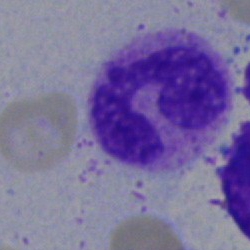

{"cell_type": "stab cell", "lineage": "myeloid"}